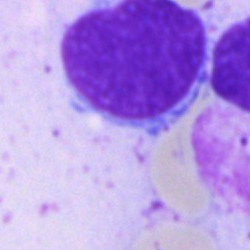 Q: Identify the cell.
A: Blast.